Bone marrow smear:
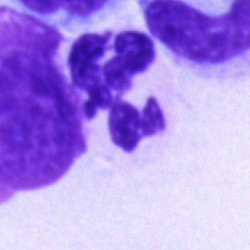 Q: What is shown here?
A: It is a neutrophil (segmented).